Bone marrow smear; brightfield, 40× oil-immersion objective: 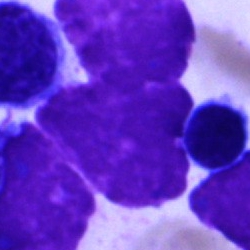

Showing an artefact.